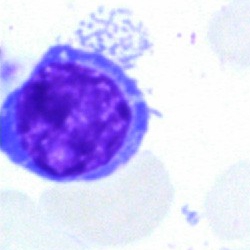{"cell_type": "nucleated red cell"}